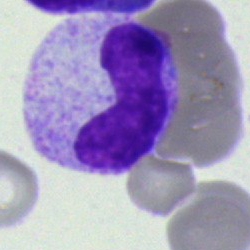

Cell — band-form neutrophil.